Bone marrow smear — 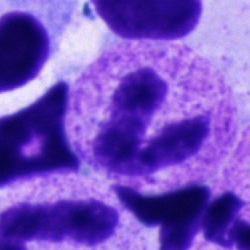Impression — neutrophil (band).